250×250 px; bone marrow smear
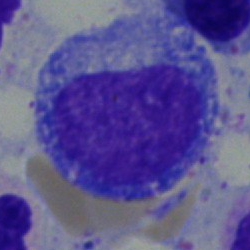Specimen: bone marrow smear.
Cell type: promyelocyte.
Lineage: myeloid.